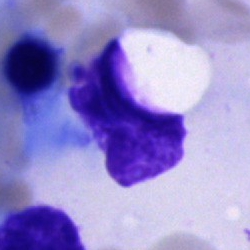 Q: What is shown here?
A: It is an artifact.